Bone marrow aspirate smear:
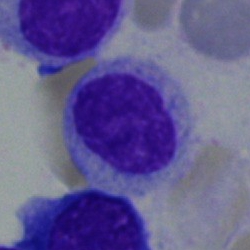

Q: What is shown here?
A: This is a myelocyte.